Bone marrow smear
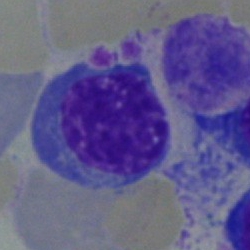
Specimen: bone marrow smear.
Cell type: nucleated red blood cell.
Lineage: erythroid.